MGG-stained. Bone marrow aspirate smear: 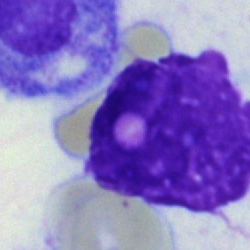
Q: What is shown here?
A: This is an artifact.